Bone marrow smear
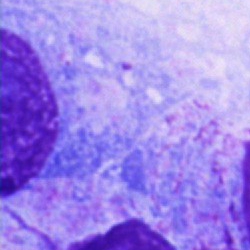 The classification is artifact.